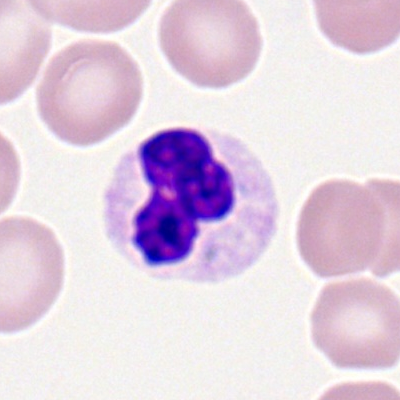
Cell = neutrophil (segmented).